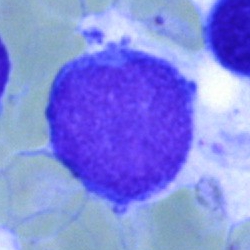 Impression — blast cell.